Bone marrow smear:
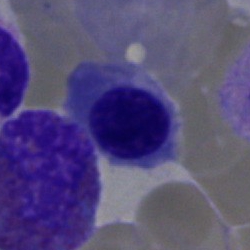

Specimen: bone marrow smear.
Morphological class: normoblast.
Lineage: erythroid.